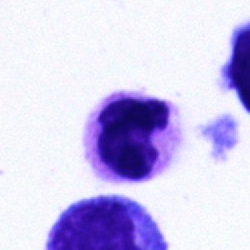A segmented neutrophil on a bone marrow smear.